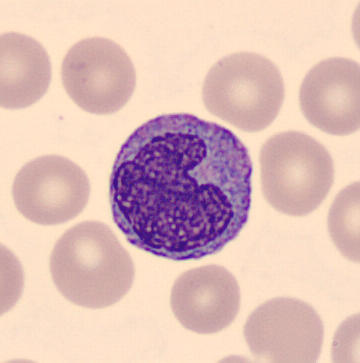Image: Peripheral blood smear.
{"cell_type": "monocyte", "lineage": "myeloid"}